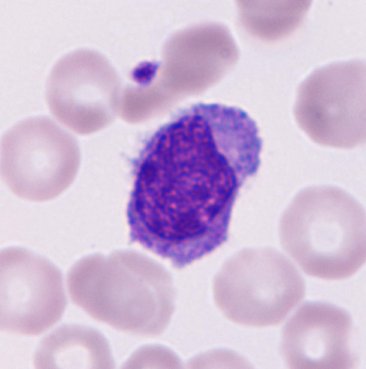 The cell is monocyte.